Bone marrow smear:
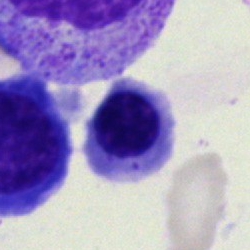 Classification: erythroblast.